Peripheral blood smear: 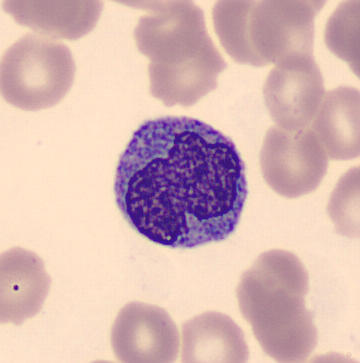
Cell at the center identified as a monocyte.